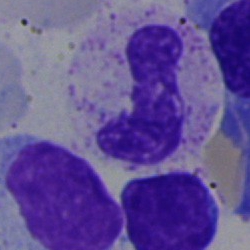 Q: What is the morphological classification of this cell?
A: This is a neutrophil (band).